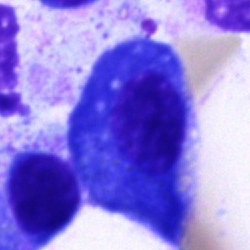 Showing a plasmacyte.